Bone marrow smear:
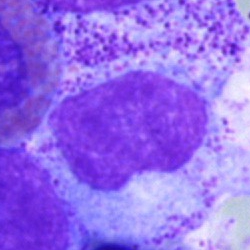

Q: Which cell type is shown here?
A: A metamyelocyte.